Bone marrow smear — 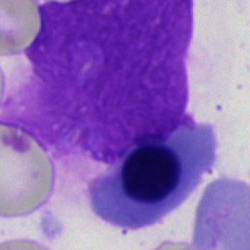 Artifact.